Bone marrow aspirate smear: 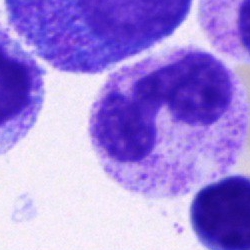Q: Identify the cell.
A: It is a polymorphonuclear neutrophil.